Bone marrow smear. Cropped around one cell: 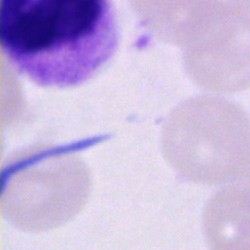

Q: What is shown here?
A: Artifact.